Cell of interest centered in the field. Peripheral blood smear. Image size 400×400 — 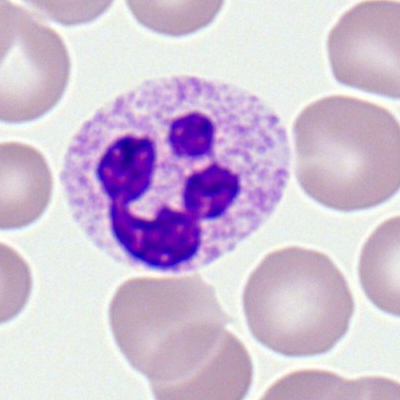
Specimen: peripheral blood smear.
Cell: neutrophil (segmented).
Lineage: myeloid.